Bone marrow smear; Pappenheim-stained: 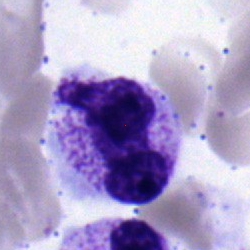
Morphology → polymorphonuclear neutrophil.